Bone marrow smear: 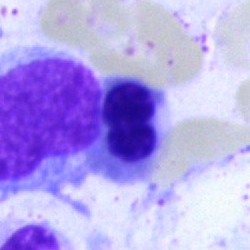Morphology — erythroblast.